Bone marrow smear; MGG-stained; brightfield, 40× oil-immersion objective — 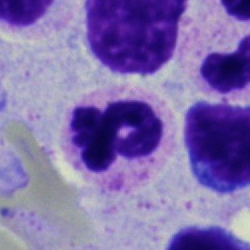 The classification is segmented neutrophil.